Bone marrow smear:
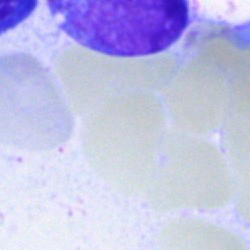
Q: What is shown here?
A: It is an artefact.